Cell of interest centered in the field. Bone marrow smear:
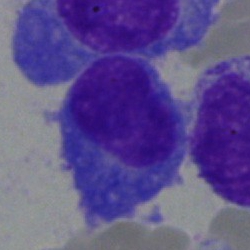

Morphology — plasma cell.